400 by 400 pixels. Peripheral blood film — 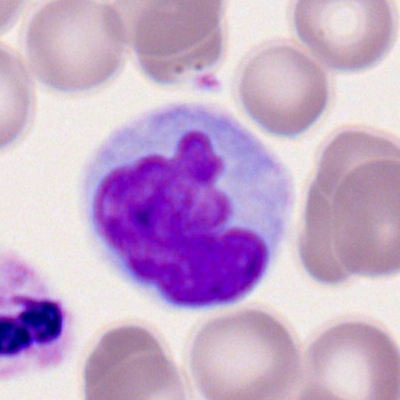

Morphology consistent with a monocyte.